Bone marrow aspirate smear: 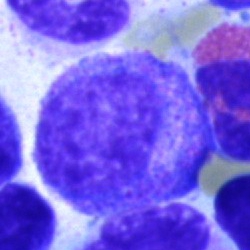

Cell at the center identified as a promyelocyte.